Bone marrow aspirate smear; 250 by 250 pixels: 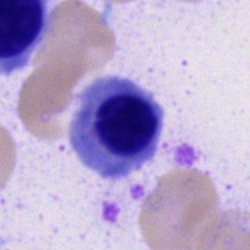

This is a nucleated red blood cell.